40× objective, oil immersion. Cell of interest centered in the field. Bone marrow smear.
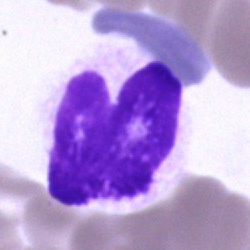
Q: What is shown here?
A: An unidentifiable cell.